Bone marrow aspirate smear: 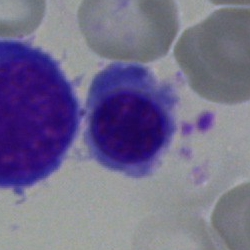

{"cell_type": "nucleated red blood cell"}